Bone marrow smear · Pappenheim-stained · cropped around one cell
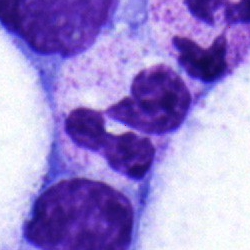 Morphology consistent with a polymorphonuclear neutrophil.